Bone marrow smear · field centered on one cell: 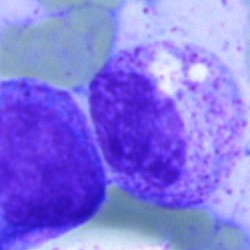Impression → myelocyte.